Bone marrow smear — 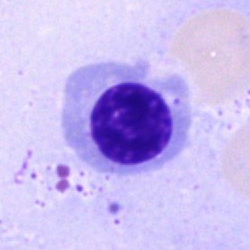Cell — nucleated red cell.